Bone marrow smear:
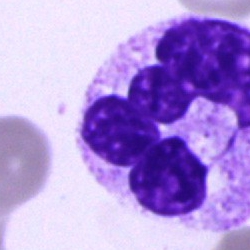

Q: What cell is this?
A: Neutrophil (segmented).